Brightfield, 40× oil-immersion objective · bone marrow aspirate smear: 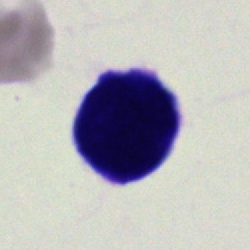

An artefact.